250×250. Bone marrow aspirate smear. Cell of interest centered in the field
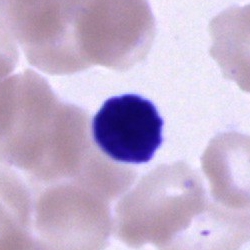This is an unidentifiable cell.